Bone marrow smear.
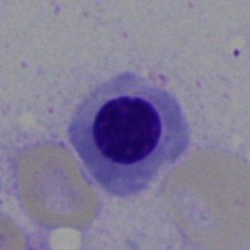Morphological class — erythroblast.